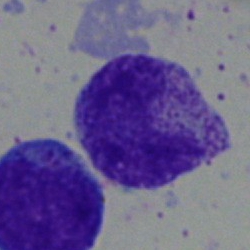

Q: What cell is this?
A: Metamyelocyte.